Bone marrow aspirate smear — 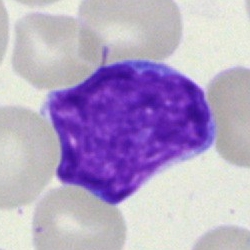This is a blast.